Bone marrow smear:
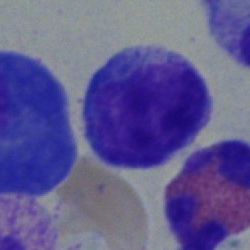 Morphology consistent with a lymphocyte.